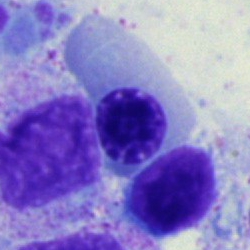Specimen: bone marrow aspirate smear.
Cell type: erythroblast.
Lineage: erythroid.